Bone marrow smear; 40× objective, oil immersion: 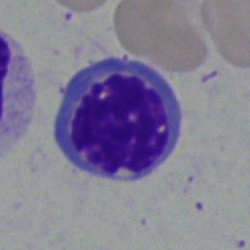

Morphological class: erythroblast.